Brightfield microscopy, 40× oil immersion. Bone marrow smear. Pappenheim-stained.
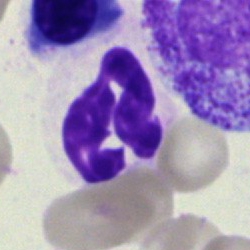Showing a polymorphonuclear neutrophil.